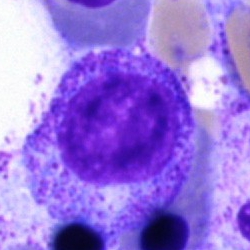
Morphology consistent with a myelocyte.